Bone marrow aspirate smear — 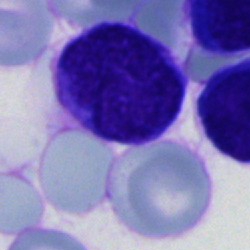 Showing an unidentifiable cell.